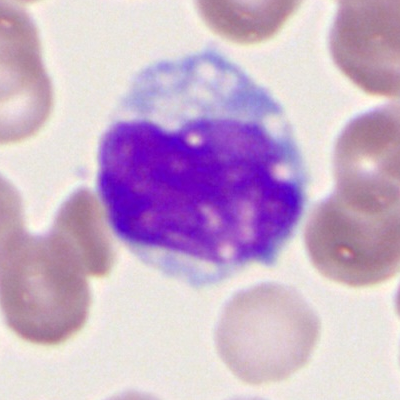
{"cell_type": "monocyte"}